May-Grünwald-Giemsa stain · bone marrow aspirate smear
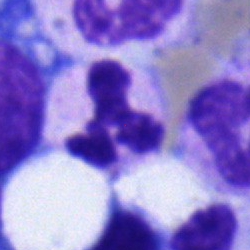Specimen: bone marrow smear.
Cell type: neutrophil (segmented).
Lineage: myeloid.